Bone marrow smear
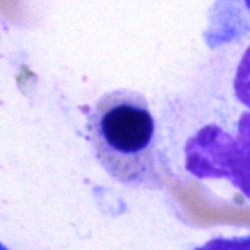
Morphology — nucleated red cell.